Bone marrow smear
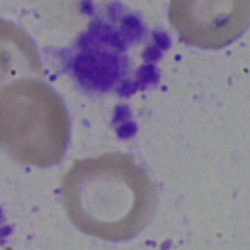
Impression → artefact.